May-Grünwald-Giemsa/Pappenheim stain · bone marrow smear · image size 250×250: 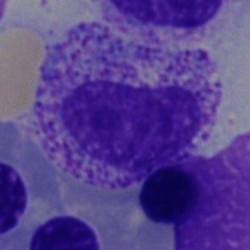 Specimen: bone marrow aspirate smear.
Cell type: metamyelocyte.